Bone marrow smear
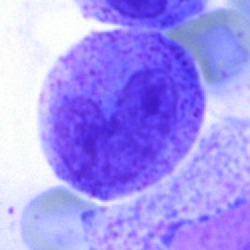Specimen: bone marrow smear.
Classification: neutrophil (band).